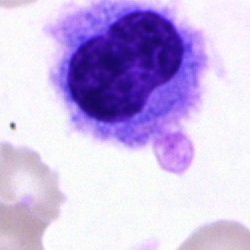
Specimen: bone marrow smear.
Classification: hairy cell.
Lineage: lymphoid.